May-Grünwald-Giemsa/Pappenheim stain. Brightfield microscopy, 40× oil immersion. Bone marrow aspirate smear: 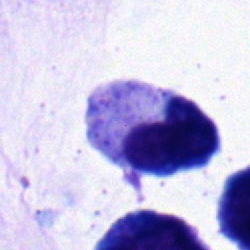
Morphology → band neutrophil.